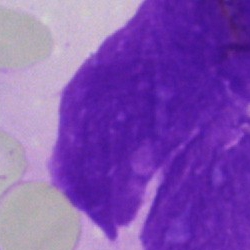Cell — artifact.